Bone marrow aspirate smear:
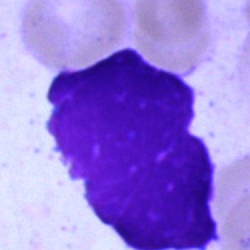Cell type — artifact.